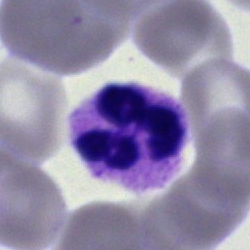

Morphological class = neutrophil (segmented).